Bone marrow aspirate smear. Brightfield microscopy, 40× oil immersion:
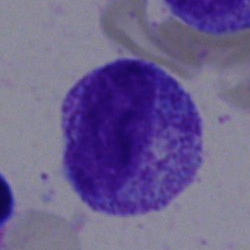 Myelocyte.